40× objective, oil immersion · bone marrow smear: 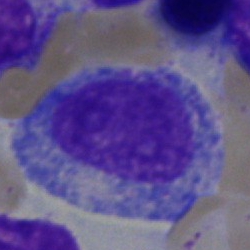

Classification: progranulocyte.